Bone marrow smear
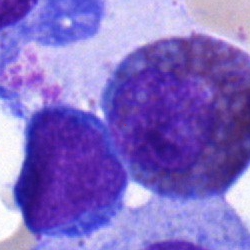

Classification: eosinophilic granulocyte.